Bone marrow smear · MGG-stained · brightfield microscopy, 40× oil immersion
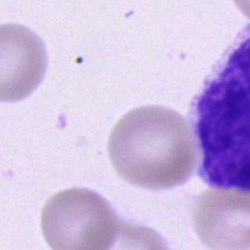 Cell = artefact.